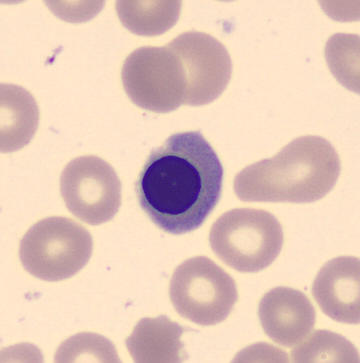The cell is nucleated red blood cell.
Peripheral blood smear · MGG stain.